Bone marrow aspirate smear — 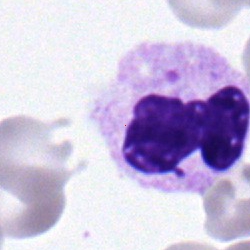
The cell is neutrophil (segmented).